Bone marrow aspirate smear: 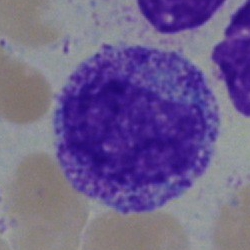
This is a myelocyte.